Bone marrow aspirate smear — 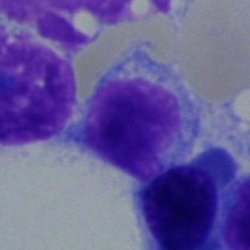
This is a lymphocyte.